Bone marrow aspirate smear — 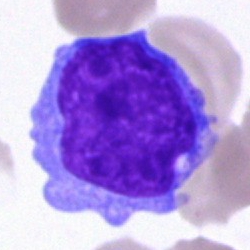Showing a blast cell.